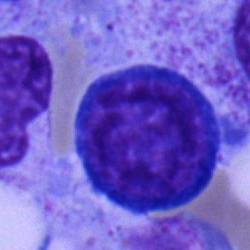 Cell type = proerythroblast.